Bone marrow smear — 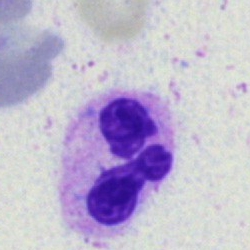
A polymorphonuclear neutrophil.